Bone marrow aspirate smear; field centered on one cell.
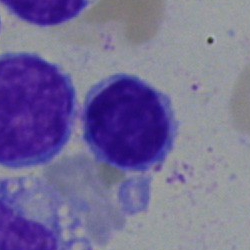

Cell: lymphocyte.